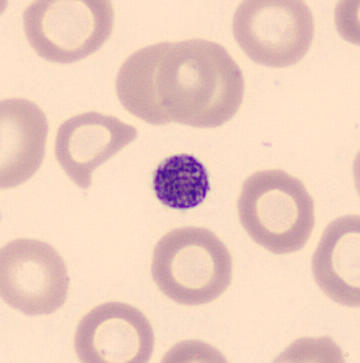 Morphological class = platelet (thrombocyte).